Pappenheim-stained. Image size 250×250. Bone marrow aspirate smear — 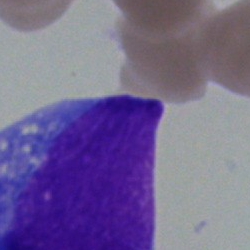Q: What type of cell is this?
A: A blast cell.